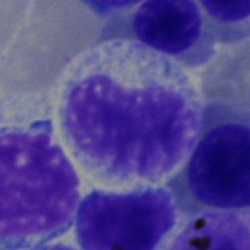

Showing a metamyelocyte.